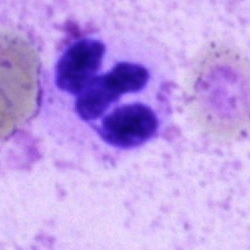Morphology — segmented neutrophil.